Single-cell crop · bone marrow smear — 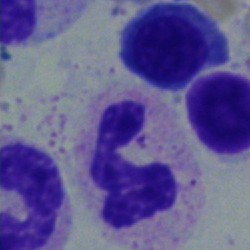Morphology → neutrophil (segmented).